May-Grünwald-Giemsa/Pappenheim stain. Bone marrow aspirate smear.
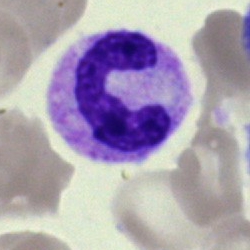
A stab cell.